Bone marrow aspirate smear
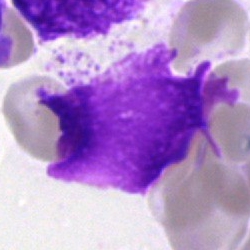 Impression → artifact.